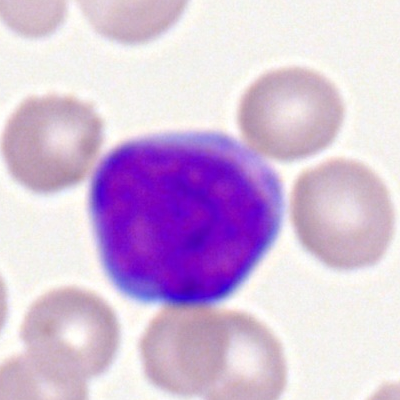

Morphology consistent with a myeloblast.